Peripheral blood smear: 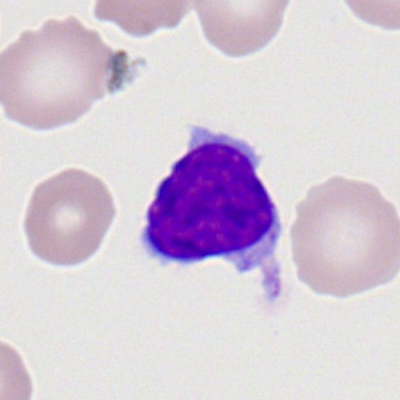Specimen: peripheral blood film.
Cell: typical lymphocyte.